Bone marrow smear; cropped around one cell; 250 by 250 pixels.
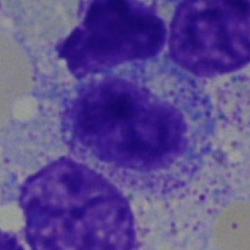

Impression → myelocyte.